Cropped around one cell; bone marrow aspirate smear
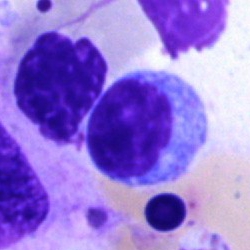This is a lymphocyte.